250×250 px; bone marrow aspirate smear:
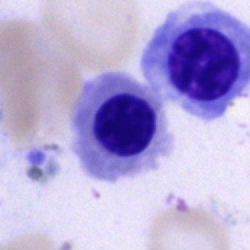
Morphological class — nucleated red blood cell.